Bone marrow aspirate smear.
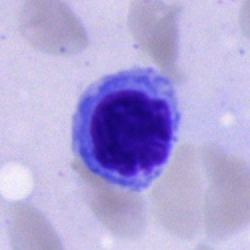Morphology → unidentifiable cell.